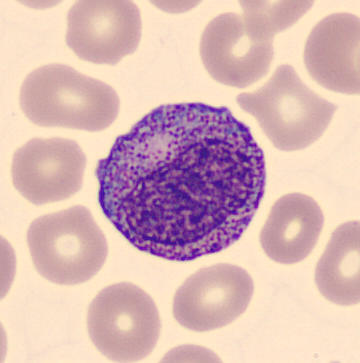 May Grünwald-Giemsa stain. Specimen: peripheral blood film.
Morphological class: promyelocyte.
Lineage: myeloid.